Bone marrow aspirate smear:
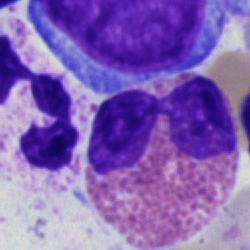Specimen: bone marrow aspirate smear.
Cell type: eosinophilic granulocyte.
Lineage: myeloid.